Bone marrow aspirate smear.
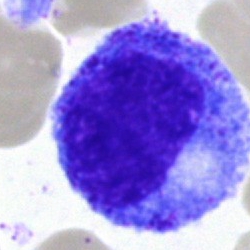Morphology consistent with a promyelocyte.